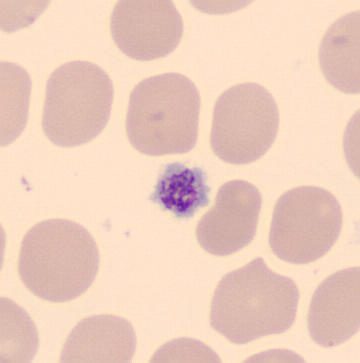Impression → platelet.